Bone marrow aspirate smear:
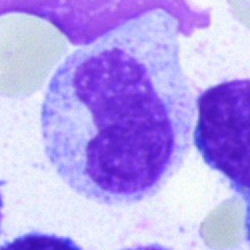Classification = band neutrophil.